Bone marrow aspirate smear · May-Grünwald-Giemsa stain — 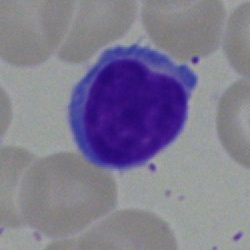
Cell at the center identified as a lymphocyte.